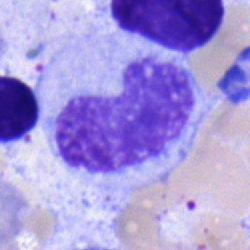 Specimen: bone marrow smear.
Cell: neutrophil (band).